Bone marrow smear; 40× objective, oil immersion:
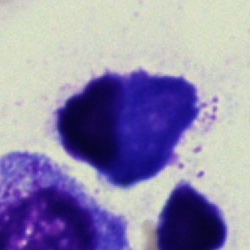
Morphological class — plasmacyte.